Bone marrow smear: 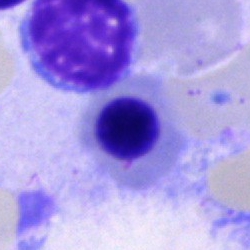
The cell shown is a normoblast.